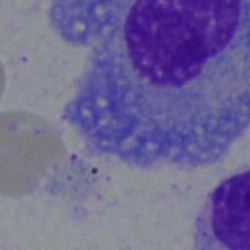 The cell shown is a plasmacyte.